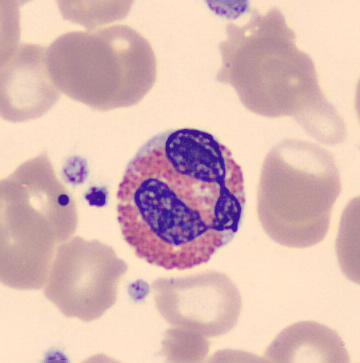 Peripheral blood film.

Cell type — eosinophilic granulocyte.